Bone marrow smear
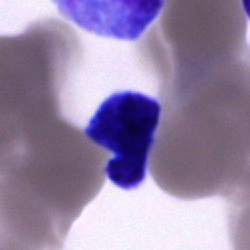

Cell type = unidentifiable cell.